Bone marrow aspirate smear
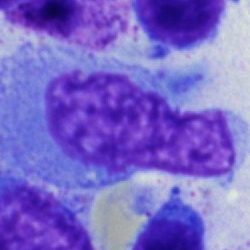Impression → artefact.